250 by 250 pixels. Bone marrow smear
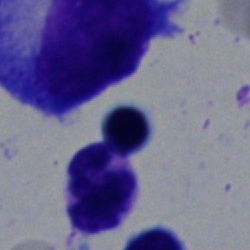
The cell type is neutrophil (segmented).